Bone marrow aspirate smear · brightfield microscopy, 40× oil immersion: 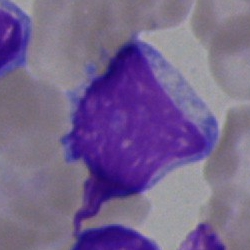
Q: Identify the cell.
A: A lymphocyte.